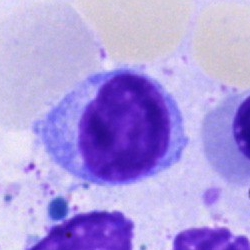The morphological class is lymphocyte.